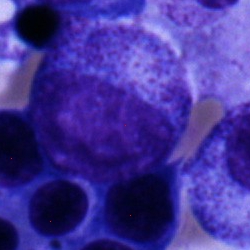

Specimen: bone marrow smear.
Morphological class: promyelocyte.